Image size 250×250. Bone marrow smear. MGG-stained — 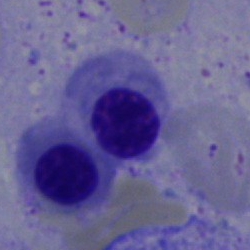

Q: Which cell type is shown here?
A: This is an erythroblast.